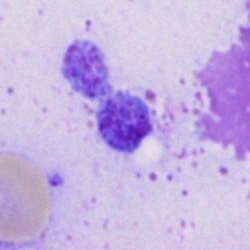Artefact.